Bone marrow aspirate smear: 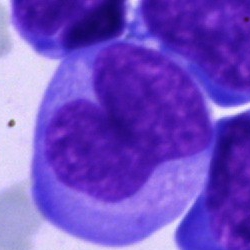 A blast.